Bone marrow aspirate smear. Image size 250×250:
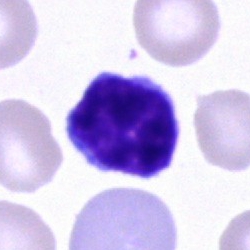 Classification — lymphocyte.